Bone marrow aspirate smear:
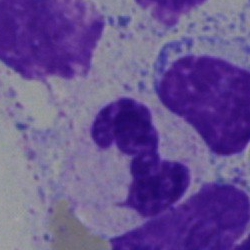 The morphological class is segmented neutrophil.